Cropped around one cell; May-Grünwald-Giemsa stain; bone marrow smear: 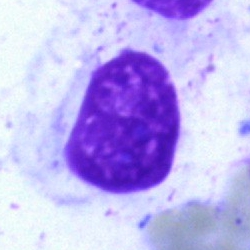Impression → artifact.